Bone marrow smear · 40× objective, oil immersion · 250×250
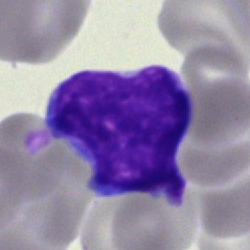

Cell = blast.